Bone marrow smear.
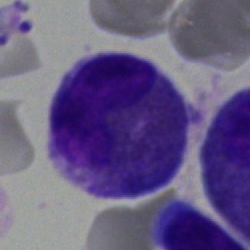
Morphological class = eosinophil.